Bone marrow aspirate smear: 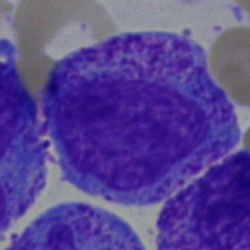

A progranulocyte.